Bone marrow aspirate smear · May-Grünwald-Giemsa/Pappenheim stain: 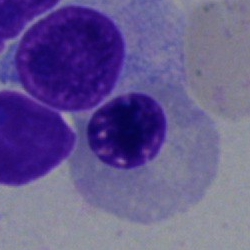

Q: What cell is this?
A: It is a nucleated red cell.